Bone marrow aspirate smear · Pappenheim-stained · field centered on one cell: 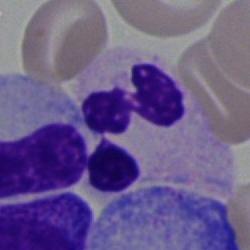 Cell at the center identified as a segmented neutrophil.